Bone marrow aspirate smear; field centered on one cell
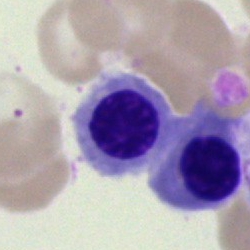

Showing a normoblast.